Peripheral blood film — 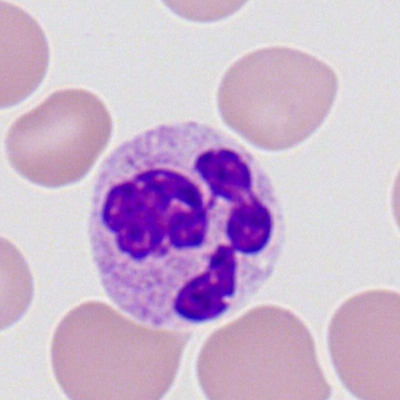This is a polymorphonuclear neutrophil.